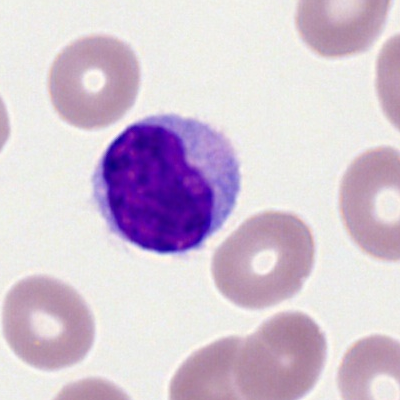

This is a typical lymphocyte.